Peripheral blood film — 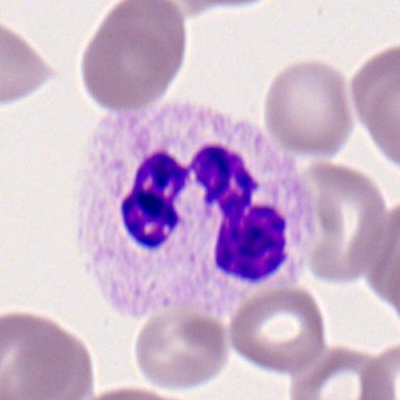

A neutrophil (segmented).